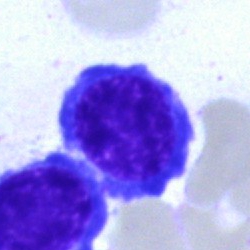{"cell_type": "nucleated red blood cell", "lineage": "erythroid"}